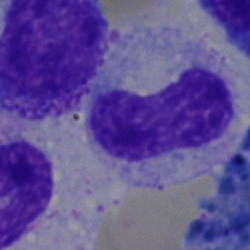{"cell_type": "band-form neutrophil", "lineage": "myeloid"}